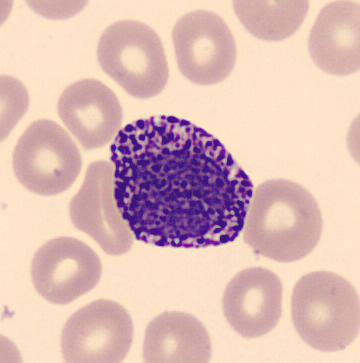

Preparation: Peripheral blood film.
The cell shown is a basophilic granulocyte.